Bone marrow smear · field centered on one cell:
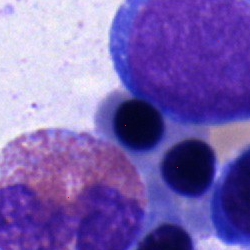

Showing a normoblast.